May-Grünwald-Giemsa stain; bone marrow aspirate smear; 250×250 px:
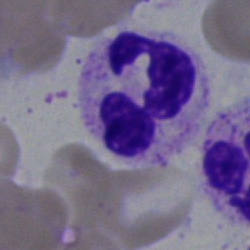 Q: Which cell type is shown here?
A: This is a polymorphonuclear neutrophil.